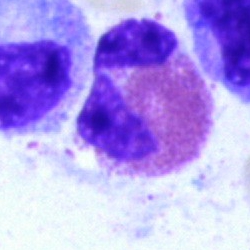 This is an eosinophil.